Bone marrow aspirate smear:
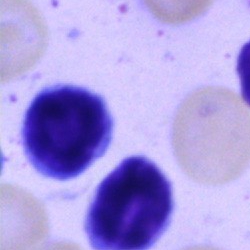

The morphological class is lymphocyte.